Bone marrow smear — 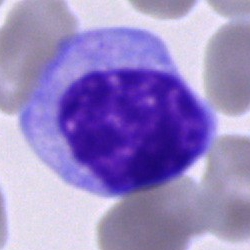
Morphology → unidentifiable cell.